Peripheral blood film
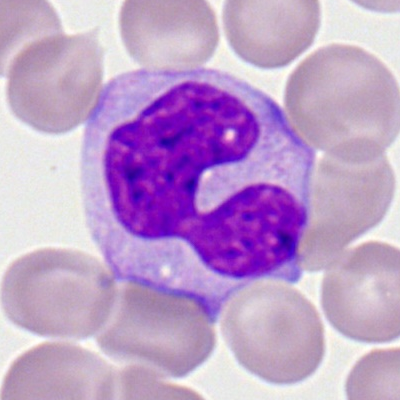

Q: Identify the cell.
A: It is a monocyte.